Bone marrow aspirate smear · May-Grünwald-Giemsa stain.
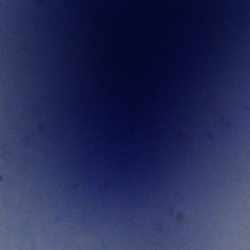

Morphology → artefact.